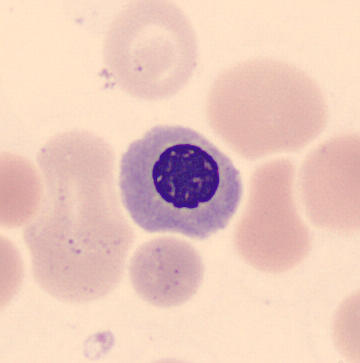Classification — nucleated red blood cell.